Bone marrow smear · 250×250 — 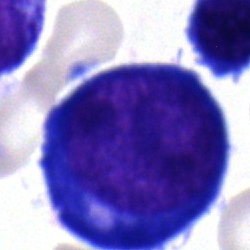
Specimen: bone marrow aspirate smear.
Morphological class: pronormoblast.